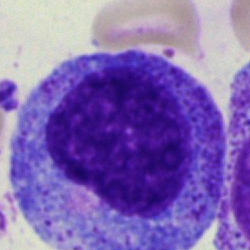
{"cell_type": "progranulocyte"}